Bone marrow smear
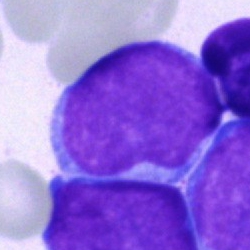 A blast cell.